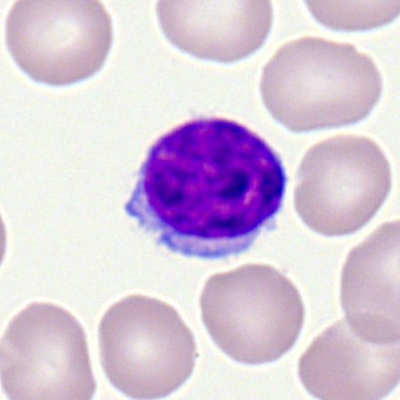Morphological class — lymphocyte.